Bone marrow aspirate smear — 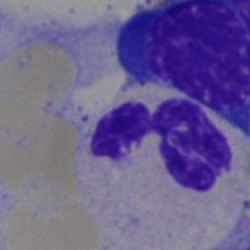The morphological class is polymorphonuclear neutrophil.